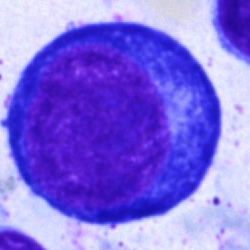Q: Which cell type is shown here?
A: This is a pronormoblast.